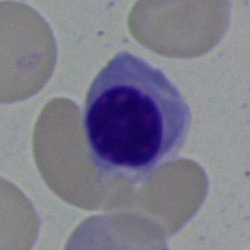Nucleated red cell.